Bone marrow smear. Brightfield microscopy, 40× oil immersion:
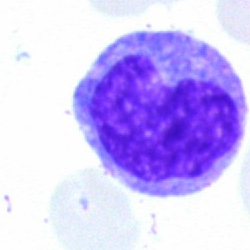
Cell type — monocyte.